Pappenheim-stained. Bone marrow smear — 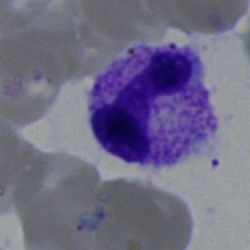
A polymorphonuclear neutrophil.